Bone marrow smear — 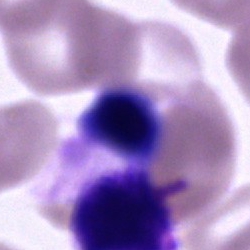 {"cell_type": "unidentifiable cell"}